250×250 · bone marrow aspirate smear.
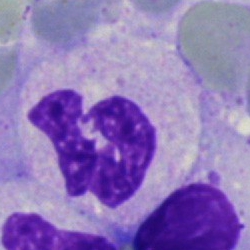
Cell: polymorphonuclear neutrophil.